Bone marrow aspirate smear: 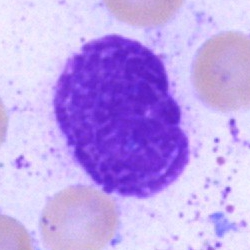
Morphological class: artifact.